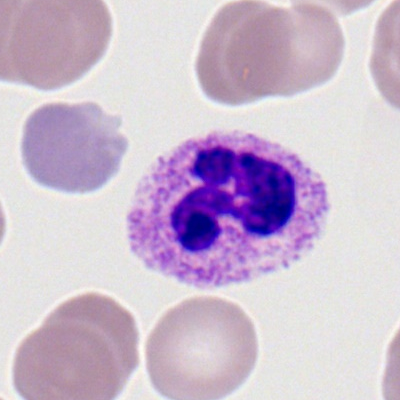 Morphological class — segmented neutrophil.